Bone marrow smear
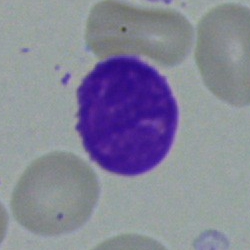 Specimen: bone marrow smear.
Classification: artifact.